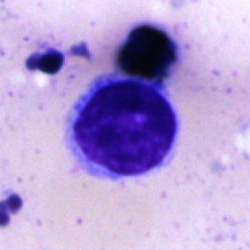Q: What type of cell is this?
A: A lymphocyte.